250×250 · bone marrow smear: 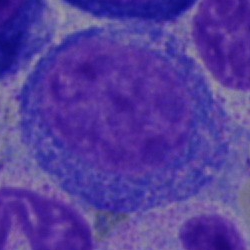Cell = progranulocyte.